Bone marrow aspirate smear; MGG-stained.
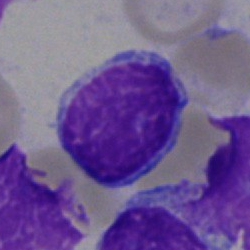

Q: What is the morphological classification of this cell?
A: Lymphocyte.